Bone marrow aspirate smear — 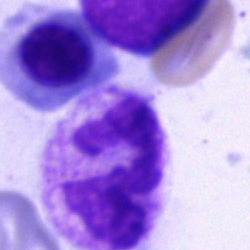

Cell type: polymorphonuclear neutrophil.